Bone marrow aspirate smear:
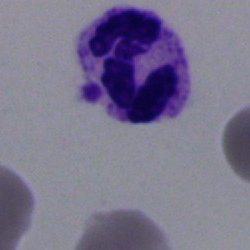

Polymorphonuclear neutrophil.